Bone marrow aspirate smear
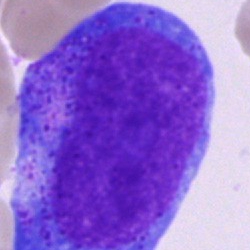 Morphology consistent with a progranulocyte.